250 by 250 pixels. Bone marrow smear — 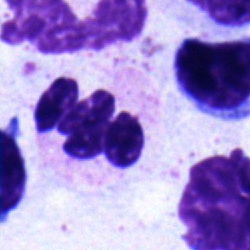

Specimen: bone marrow aspirate smear.
Cell: polymorphonuclear neutrophil.
Lineage: myeloid.